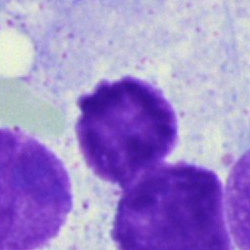Specimen: bone marrow smear.
Classification: artifact.